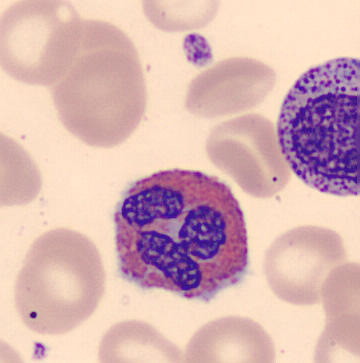

{"cell_type": "eosinophilic granulocyte", "lineage": "myeloid"}